Cropped around one cell · bone marrow aspirate smear.
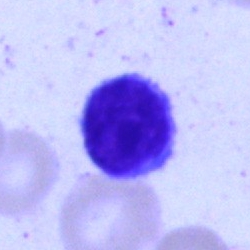
{"cell_type": "lymphocyte"}